Bone marrow aspirate smear · MGG-stained — 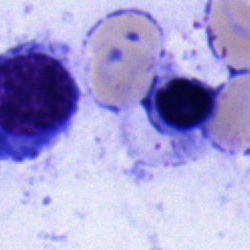 The cell shown is an erythroblast.